400×400 px; peripheral blood smear; 100× objective, oil immersion — 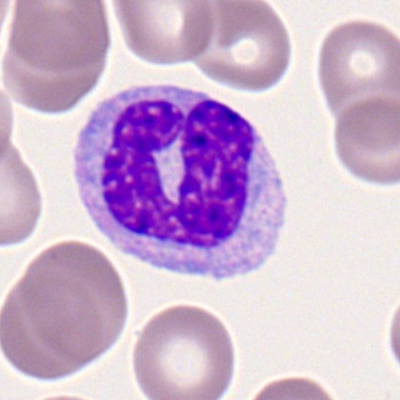
Cell type = monocyte.